Peripheral blood film
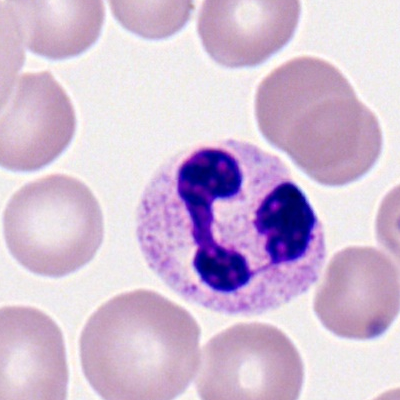Segmented neutrophil.